Bone marrow aspirate smear: 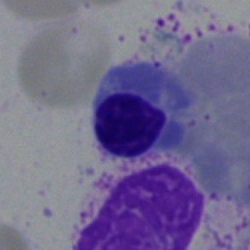
Morphology consistent with an erythroblast.